Bone marrow smear
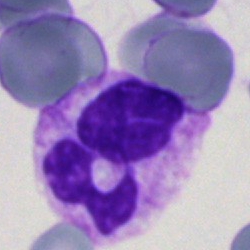 The cell type is neutrophil (segmented).